Bone marrow aspirate smear:
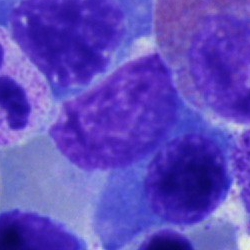Morphology consistent with an unidentifiable cell.